Bone marrow aspirate smear:
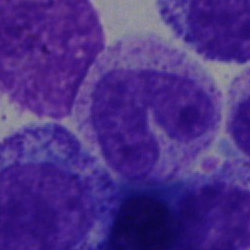

Q: Which cell type is shown here?
A: This is a band neutrophil.